Bone marrow smear — 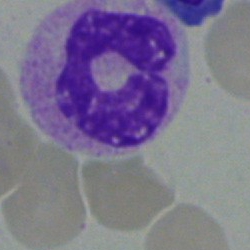A segmented neutrophil.